Bone marrow aspirate smear · May-Grünwald-Giemsa/Pappenheim stain · cell of interest centered in the field — 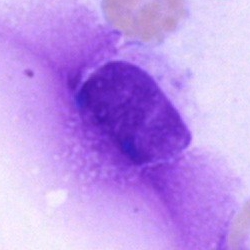 Cell — artefact.